MGG-stained; bone marrow aspirate smear
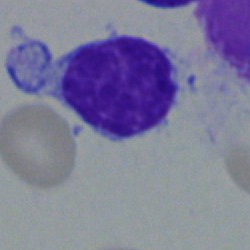Cell type: lymphocyte.